Peripheral blood smear
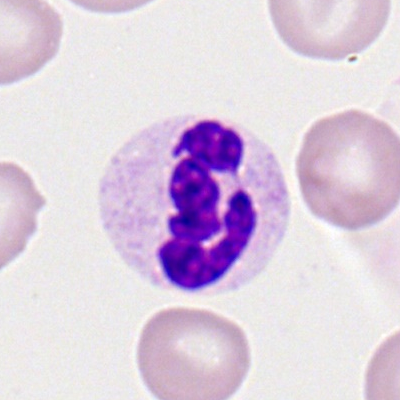 Morphology — segmented neutrophil.